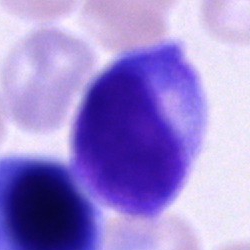
Q: Which cell type is shown here?
A: Unidentifiable cell.